Romanowsky-type stain · peripheral blood smear
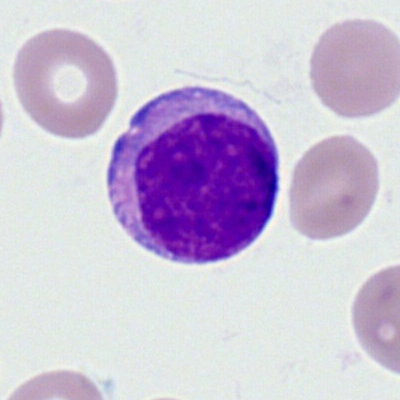Cell = myeloid blast.